Field centered on one cell; bone marrow smear:
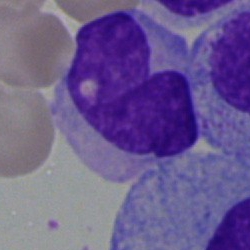

{"cell_type": "monocyte"}